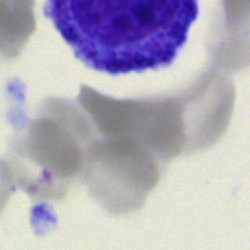

A progranulocyte on a bone marrow smear.